Bone marrow aspirate smear:
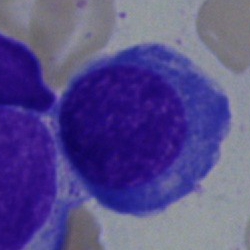 The cell is erythroblast.